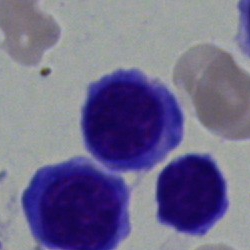 Q: Identify the cell.
A: It is a lymphocyte.